Bone marrow smear: 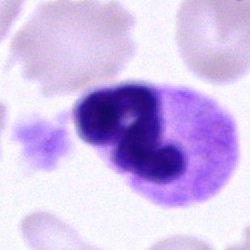 Specimen: bone marrow smear.
Cell: neutrophil (segmented).
Lineage: myeloid.